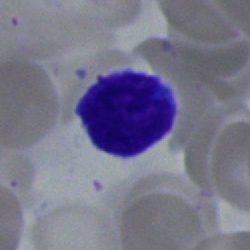

Classification — lymphocyte.